Bone marrow aspirate smear
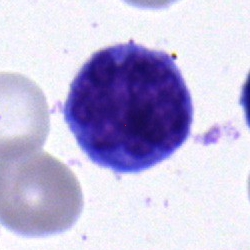
The cell shown is a monocyte.